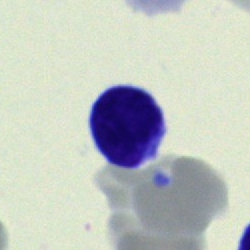
Bone marrow aspirate smear, cell at the center — lymphocyte.